250 by 250 pixels. Cropped around one cell. Bone marrow smear.
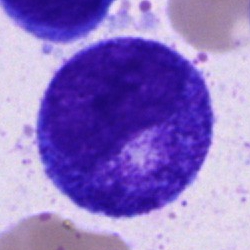Classification — progranulocyte.